40× oil immersion · single-cell crop · bone marrow aspirate smear — 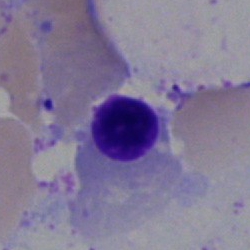Impression → nucleated red cell.